Bone marrow aspirate smear: 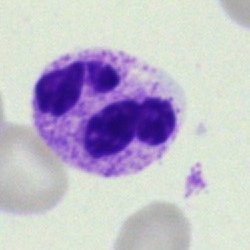

Q: What is the morphological classification of this cell?
A: Polymorphonuclear neutrophil.